MGG-stained. Bone marrow aspirate smear: 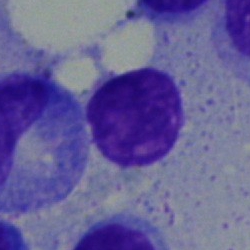Morphology → lymphocyte.